Bone marrow smear.
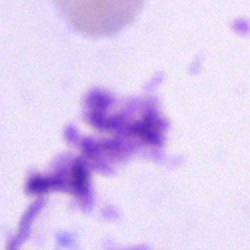Artifact.